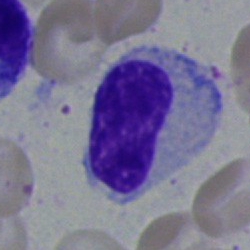 Metamyelocyte.